Bone marrow smear; 250 by 250 pixels: 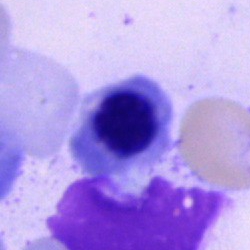

Specimen: bone marrow aspirate smear.
Cell type: erythroblast.
Lineage: erythroid.